May-Grünwald-Giemsa stain · bone marrow smear:
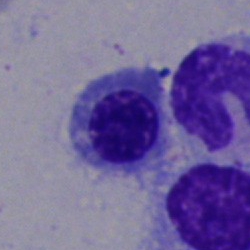 Showing a nucleated red blood cell.